Bone marrow smear: 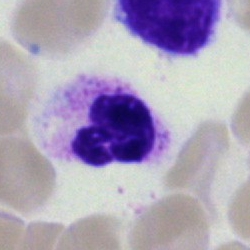

Q: What cell is this?
A: Segmented neutrophil.